250 by 250 pixels; bone marrow aspirate smear — 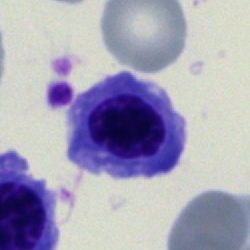
Cell = normoblast.